360×363. Peripheral blood smear. CellaVision DM96
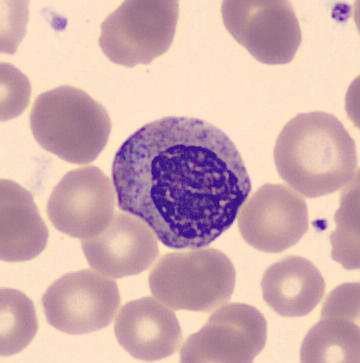The cell shown is a myelocyte.